Bone marrow aspirate smear. Single-cell crop. May-Grünwald-Giemsa/Pappenheim stain
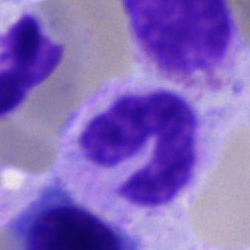

Morphology → stab cell.